250×250. Bone marrow aspirate smear:
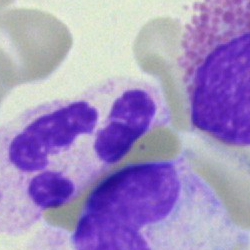Cell type — neutrophil (segmented).